MGG-stained; 40× oil immersion; bone marrow aspirate smear:
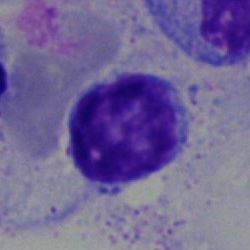
Morphology consistent with a lymphocyte.